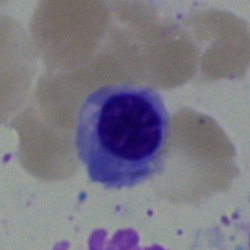 An erythroblast.